Bone marrow smear:
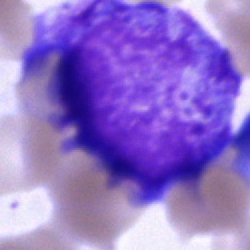

Q: What type of cell is this?
A: It is a progranulocyte.